Bone marrow smear. 40× objective, oil immersion
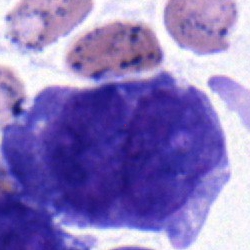
Q: What is the morphological classification of this cell?
A: A blast.